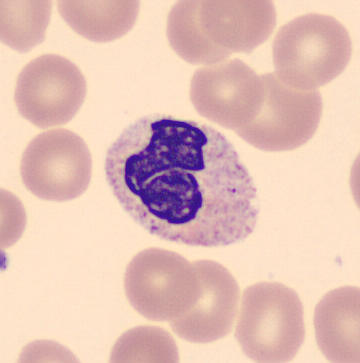 Q: Identify the cell.
A: Segmented neutrophil. Image: Peripheral blood smear.